Bone marrow smear · image size 250×250 · MGG-stained.
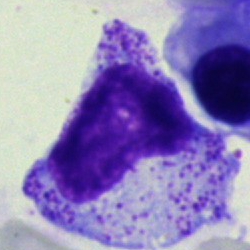Morphology — metamyelocyte.